Bone marrow aspirate smear. Image size 250×250. May-Grünwald-Giemsa stain — 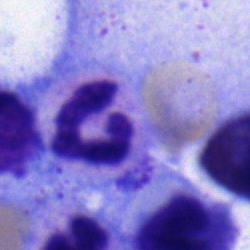 The cell shown is a segmented neutrophil.